Bone marrow smear; Pappenheim-stained — 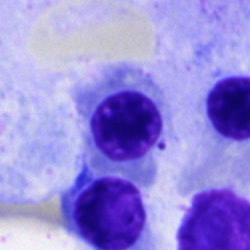

{"cell_type": "erythroblast", "lineage": "erythroid"}